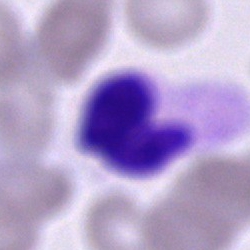

Q: Which cell type is shown here?
A: A segmented neutrophil.